40× oil immersion. Bone marrow aspirate smear. 250×250: 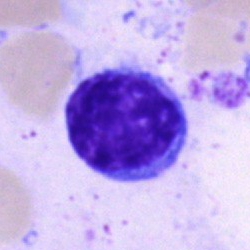Classification: lymphocyte.